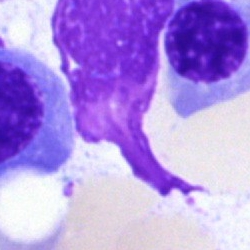Cell type: artifact.